Bone marrow smear:
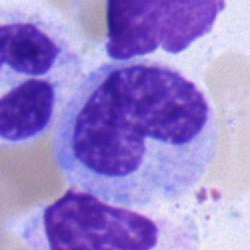This is a metamyelocyte.